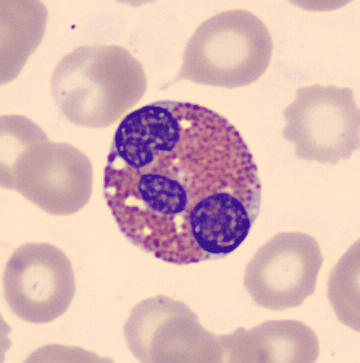

Preparation: May Grünwald-Giemsa stain; peripheral blood smear.
Cell — eosinophil.